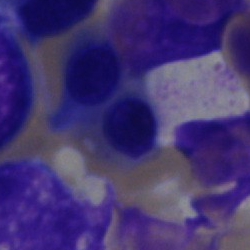Cell type — normoblast.